Bone marrow aspirate smear
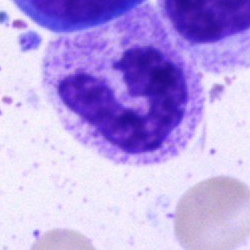

A band-form neutrophil.